Bone marrow smear
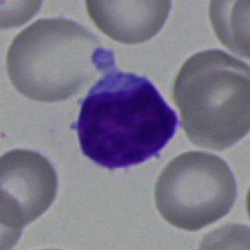
Specimen: bone marrow smear.
Cell type: lymphocyte.
Lineage: lymphoid.